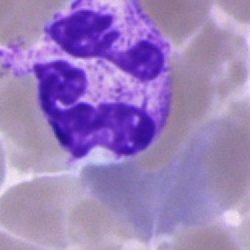
Cell at the center identified as a neutrophil (segmented).